Field centered on one cell · bone marrow smear — 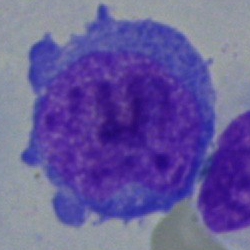

Morphology → blast.